May-Grünwald-Giemsa stain. Bone marrow aspirate smear. Brightfield, 40× oil-immersion objective
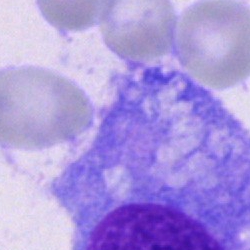
Classification — other cell type.